Bone marrow aspirate smear — 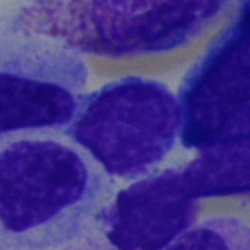The classification is lymphocyte.